250 by 250 pixels. Bone marrow aspirate smear:
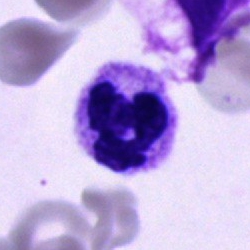

Cell type: neutrophil (segmented).